Bone marrow aspirate smear:
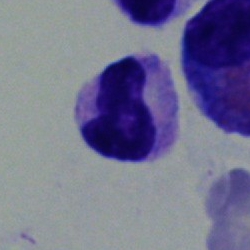

Q: What type of cell is this?
A: This is a stab cell.